Peripheral blood smear
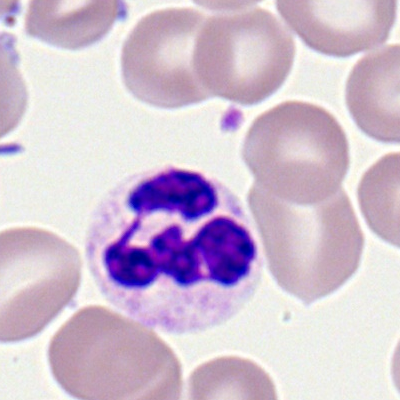

Specimen: peripheral blood smear.
Classification: segmented neutrophil.